Cell of interest centered in the field; bone marrow smear
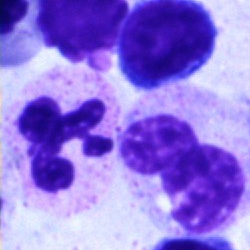
This is a segmented neutrophil.